Bone marrow smear — 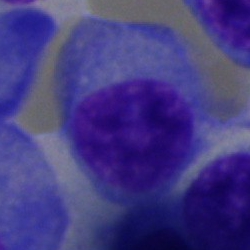
This is a plasma cell.